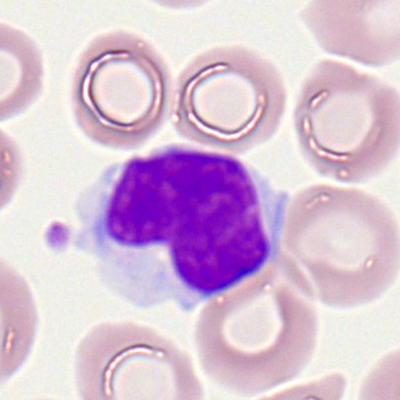
Q: What type of cell is this?
A: This is a typical lymphocyte.